Bone marrow smear · cropped around one cell — 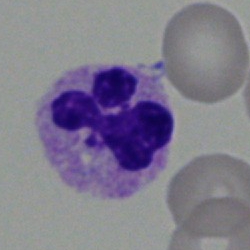
Q: Identify the cell.
A: This is a neutrophil (segmented).